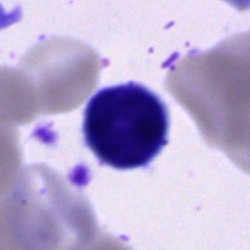 Morphology — lymphocyte.